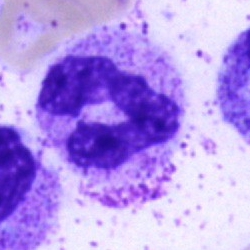 Morphology — neutrophil (segmented).